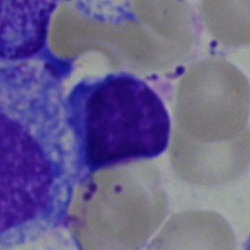Cell: lymphocyte.